Brightfield, 40× oil-immersion objective · field centered on one cell · bone marrow aspirate smear
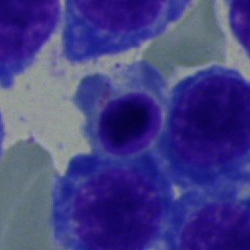
This is an erythroblast.